Bone marrow smear — 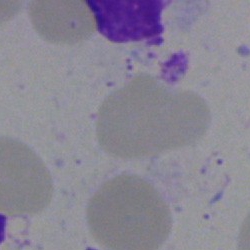 {"cell_type": "artefact"}